Bone marrow aspirate smear
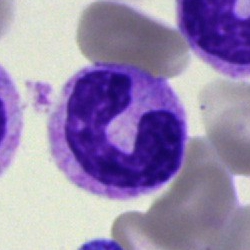A band neutrophil.